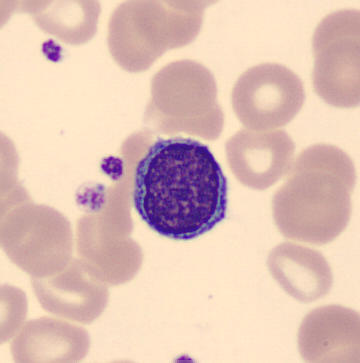
Cell = lymphocyte.

CellaVision DM96 digital cell image. Peripheral blood smear.